Bone marrow aspirate smear. May-Grünwald-Giemsa stain:
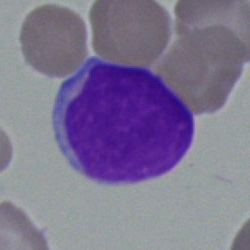

Morphology consistent with a blast.